Bone marrow smear
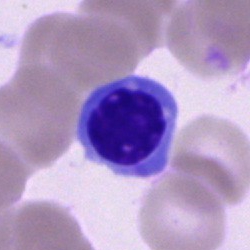Showing a nucleated red blood cell.